Single-cell crop · bone marrow aspirate smear.
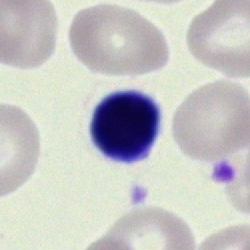 Q: What is the morphological classification of this cell?
A: This is a lymphocyte.